Bone marrow smear · May-Grünwald-Giemsa stain
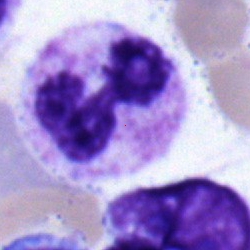 {"cell_type": "segmented neutrophil", "lineage": "myeloid"}